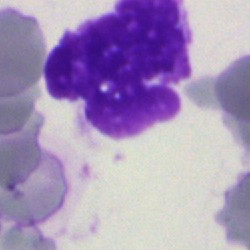 This is an artefact.